Bone marrow aspirate smear.
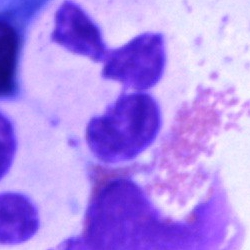Specimen: bone marrow aspirate smear.
Cell type: neutrophil (segmented).